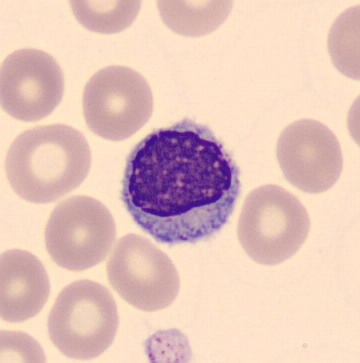

The cell type is lymphocyte.